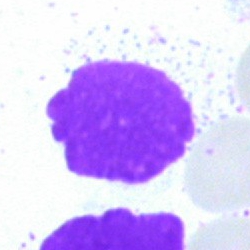 Morphology — artefact.